Single-cell crop. Pappenheim-stained. Bone marrow aspirate smear
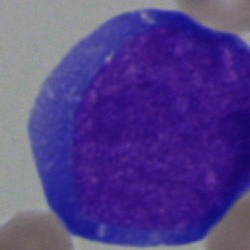

The morphological class is blast cell.